May-Grünwald-Giemsa stain. Cell of interest centered in the field. Bone marrow smear.
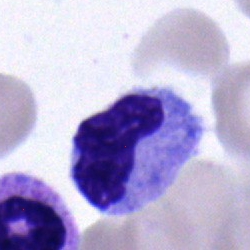

Q: What is the morphological classification of this cell?
A: This is a metamyelocyte.